Bone marrow aspirate smear.
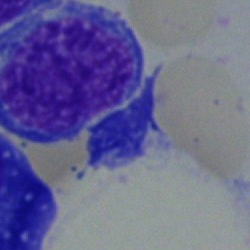Q: What is shown here?
A: Nucleated red blood cell.